MGG-stained. Peripheral blood film: 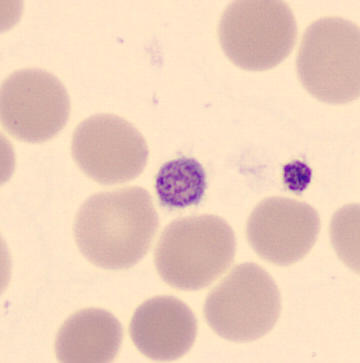
Q: What is this?
A: A platelet (thrombocyte).